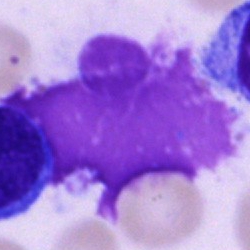Q: What is shown here?
A: This is an artifact.